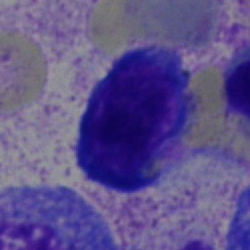

Impression — nucleated red cell.